Bone marrow aspirate smear: 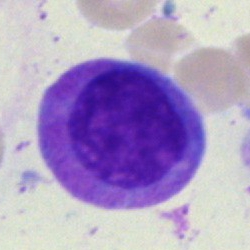

Q: What is shown here?
A: Promyelocyte.